Bone marrow aspirate smear: 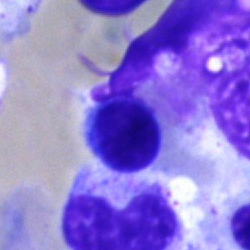
Q: What is the morphological classification of this cell?
A: It is an erythroblast.